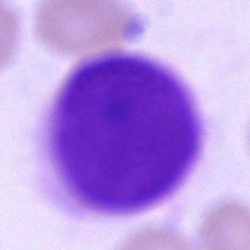An artifact on a bone marrow smear.